Bone marrow smear
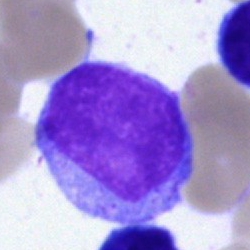
Morphology consistent with a blast.